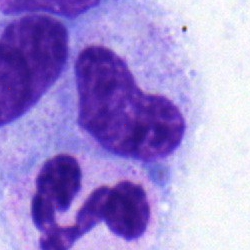

Morphology consistent with a metamyelocyte.